Peripheral blood smear. Romanowsky stain. 400×400
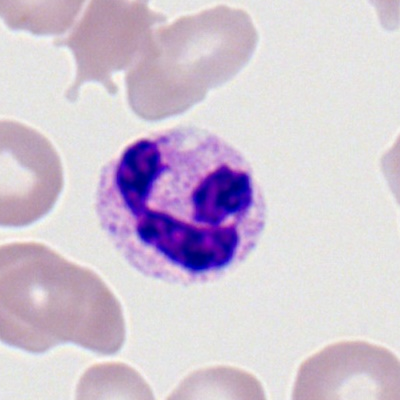Classification: neutrophil (segmented).